Bone marrow smear
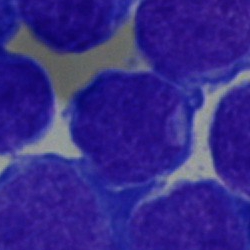 Cell type: blast.